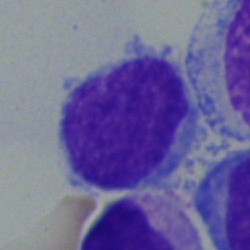 {"cell_type": "blast cell"}